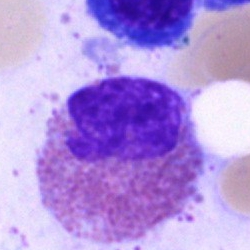

Morphology consistent with an eosinophilic granulocyte.